Bone marrow smear — 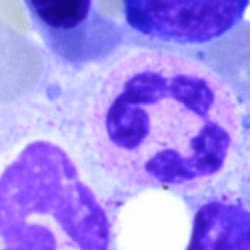 This is a segmented neutrophil.